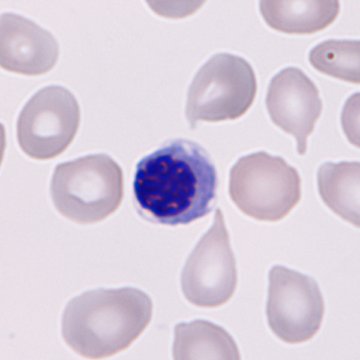

From a peripheral blood smear: a nucleated red cell.